Bone marrow aspirate smear · May-Grünwald-Giemsa stain:
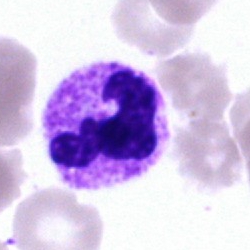

Morphology → segmented neutrophil.